Bone marrow aspirate smear · 250×250 px:
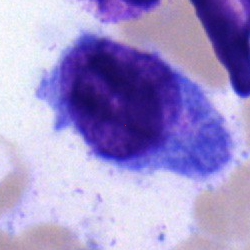
A blast.